Bone marrow smear; 40× oil immersion
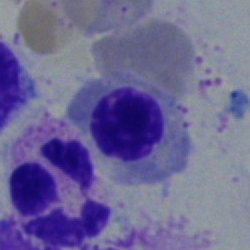
This is a nucleated red blood cell.